Bone marrow aspirate smear:
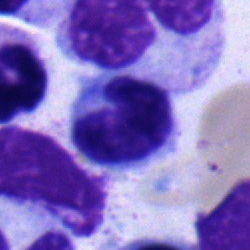
The cell shown is a monocyte.